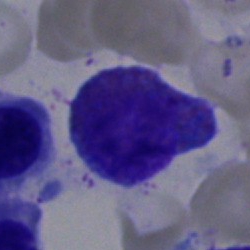
Specimen: bone marrow aspirate smear.
Morphological class: lymphocyte.